Bone marrow smear — 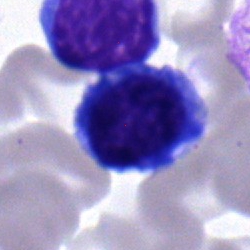Morphology consistent with a nucleated red cell.